Bone marrow smear.
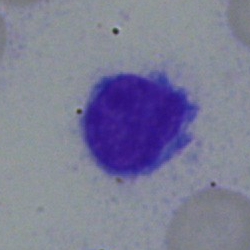
This is a lymphocyte.